Bone marrow smear.
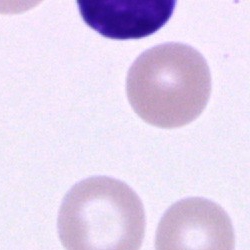 Cell type: unidentifiable cell.